Image size 250×250; bone marrow aspirate smear — 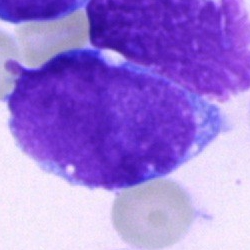
Impression — blast.